Brightfield, 40× oil-immersion objective. Bone marrow aspirate smear
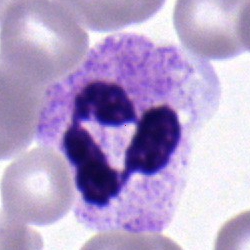

Cell at the center identified as a segmented neutrophil.